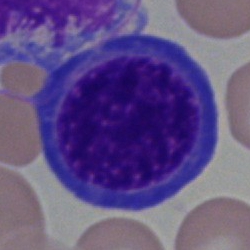

Specimen: bone marrow smear.
Morphological class: normoblast.